Bone marrow aspirate smear.
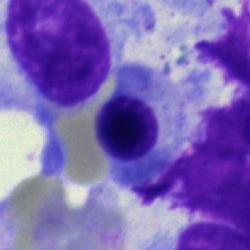Q: What is shown here?
A: It is a normoblast.